Bone marrow smear — 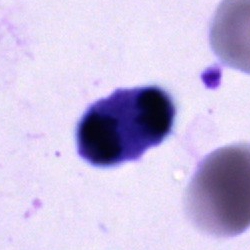Specimen: bone marrow aspirate smear.
Cell: unidentifiable cell.